Image size 250×250. Bone marrow smear
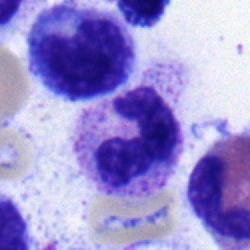Band neutrophil.